Bone marrow smear. Image size 250×250. Brightfield microscopy, 40× oil immersion — 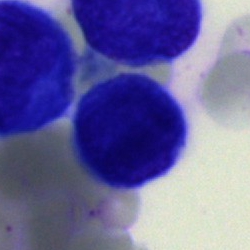
Classification = unidentifiable cell.